Bone marrow aspirate smear — 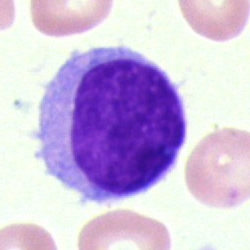

The cell shown is a lymphocyte.